Bone marrow smear.
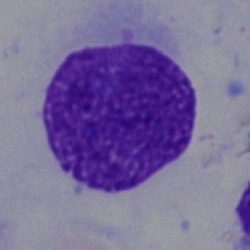

Showing an artifact.